Bone marrow aspirate smear
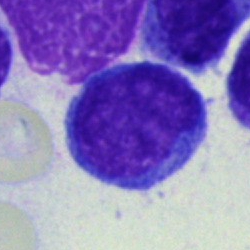
Cell = blast.